Bone marrow smear
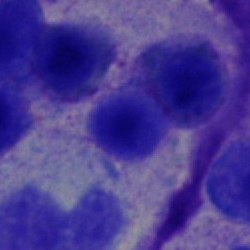 Cell = lymphocyte.